Single-cell crop. Image size 400×400. Peripheral blood film:
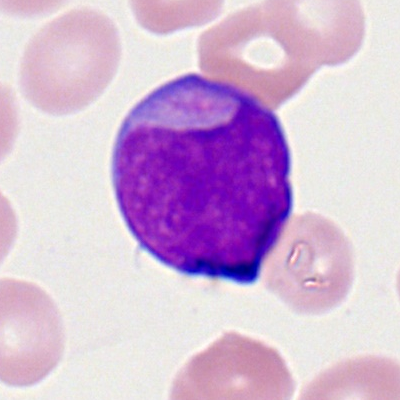 Myeloid blast.